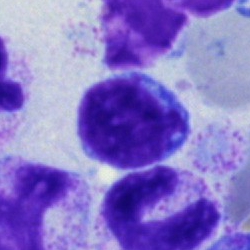

Morphology consistent with a lymphocyte.